Bone marrow aspirate smear; 250×250 px: 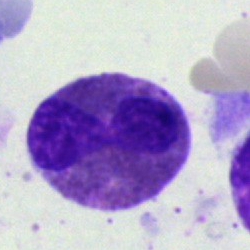Cell at the center identified as an eosinophilic granulocyte.